Bone marrow aspirate smear: 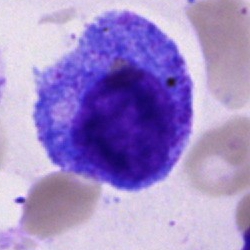 Cell type = promyelocyte.